Bone marrow aspirate smear · 40× objective, oil immersion.
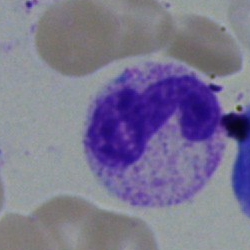
Morphology consistent with a band neutrophil.